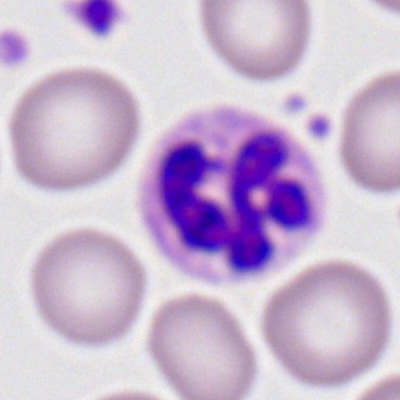
Single-cell crop from a peripheral blood smear: neutrophil (segmented).